Bone marrow aspirate smear:
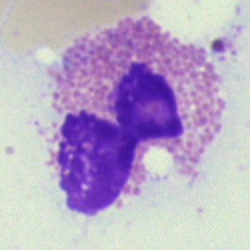Specimen: bone marrow smear.
Classification: eosinophil.
Lineage: myeloid.